Brightfield microscopy, 40× oil immersion · bone marrow smear:
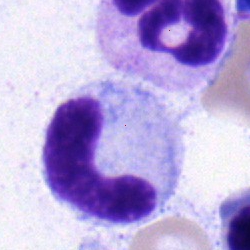
Morphology → band-form neutrophil.